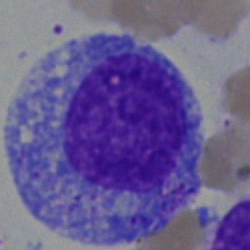 A promyelocyte on a bone marrow smear.